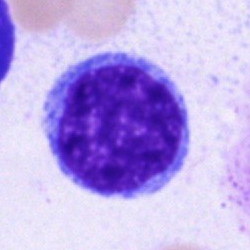Blast.